Bone marrow aspirate smear; brightfield, 40× oil-immersion objective:
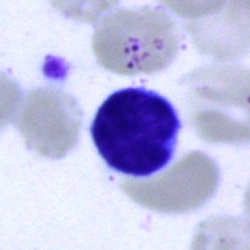Specimen: bone marrow aspirate smear.
Morphological class: lymphocyte.
Lineage: lymphoid.